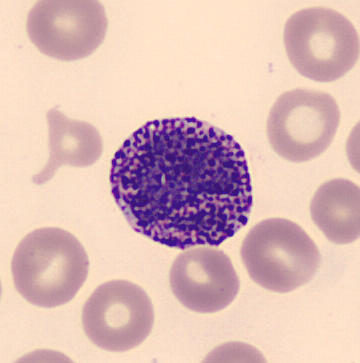
Cell at the center identified as a basophil.